Brightfield microscopy, 40× oil immersion; 250 by 250 pixels; bone marrow aspirate smear.
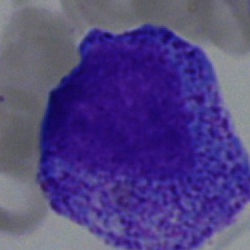
Cell at the center identified as a progranulocyte.